Cell of interest centered in the field. Bone marrow smear — 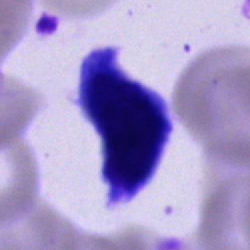

Specimen: bone marrow aspirate smear.
Classification: artifact.